Bone marrow smear: 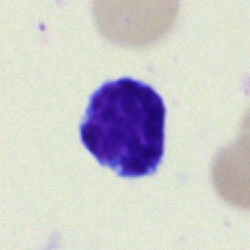

Q: What cell is this?
A: This is a lymphocyte.